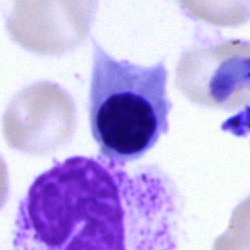

Specimen: bone marrow aspirate smear.
Morphological class: erythroblast.